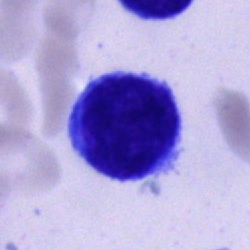Classification — lymphocyte.